Bone marrow aspirate smear:
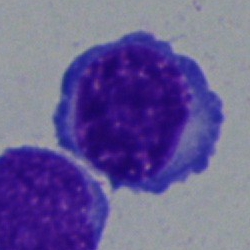 Morphological class — erythroblast.